Bone marrow aspirate smear. May-Grünwald-Giemsa stain.
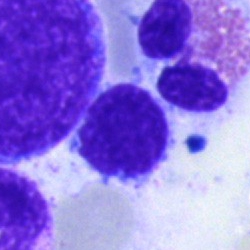

Lymphocyte.